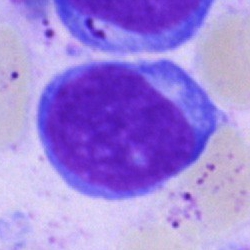 The morphological class is blast.